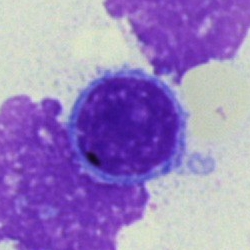Cell type: lymphocyte.